40× objective, oil immersion · bone marrow aspirate smear
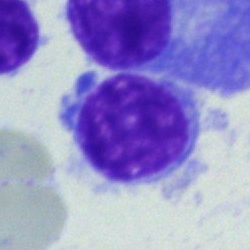The cell shown is a lymphocyte.